Bone marrow smear; cell of interest centered in the field: 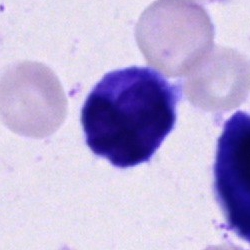

Morphology → unidentifiable cell.